Cropped around one cell · peripheral blood smear.
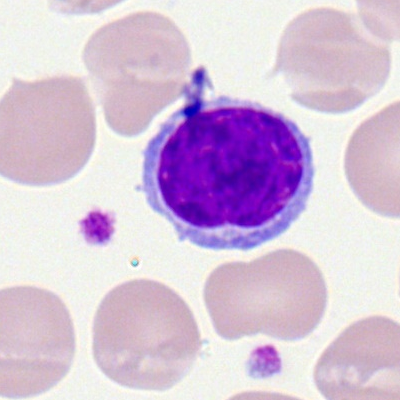Q: What is the morphological classification of this cell?
A: A typical lymphocyte.